Bone marrow smear: 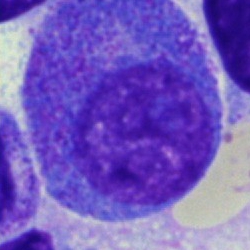The classification is promyelocyte.